Peripheral blood film — 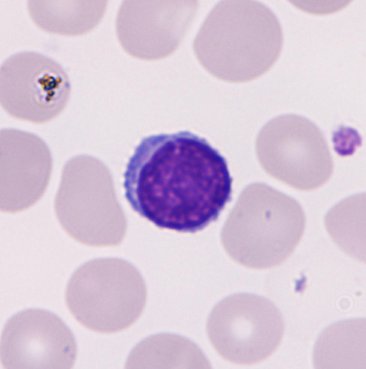 Morphological class: lymphocyte.